Bone marrow aspirate smear · cropped around one cell:
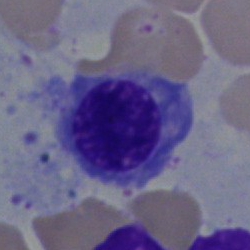

Classification = normoblast.